Field centered on one cell; brightfield, 40× oil-immersion objective; bone marrow smear
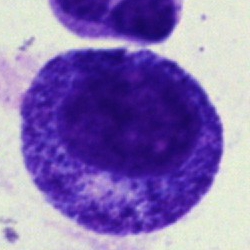

{"cell_type": "progranulocyte"}